Cell of interest centered in the field; bone marrow smear
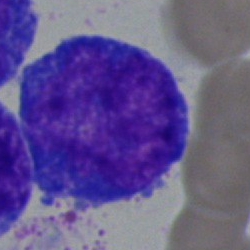
{"cell_type": "blast"}